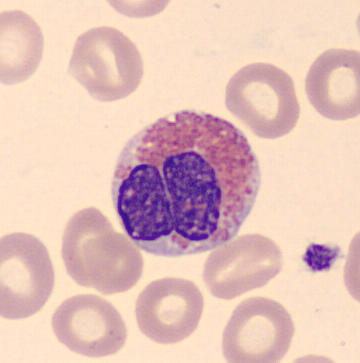
Peripheral blood smear; MGG-stained.
An eosinophilic granulocyte.